Cell of interest centered in the field · bone marrow smear:
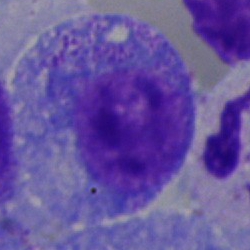
Morphological class = promyelocyte.